Image size 250×250; bone marrow aspirate smear
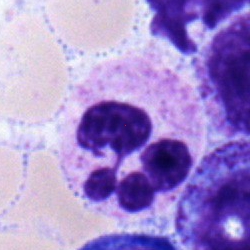

The classification is polymorphonuclear neutrophil.